Bone marrow smear.
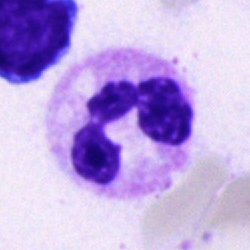 Q: What type of cell is this?
A: It is a neutrophil (segmented).